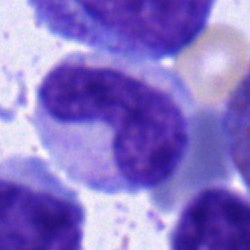 This is a stab cell.